Bone marrow aspirate smear:
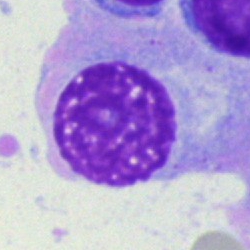 The classification is plasmacyte.